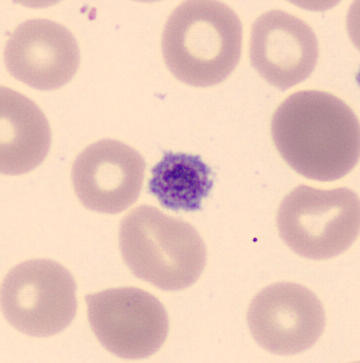

Morphology consistent with a thrombocyte.
Peripheral blood smear; imaged on a CellaVision DM96 analyser; 360 by 363 pixels.